Bone marrow aspirate smear:
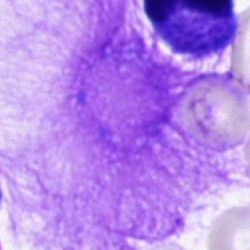Artifact.